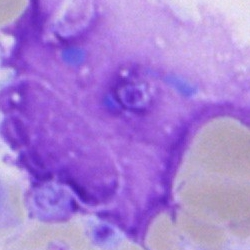
Q: What is shown here?
A: Artifact.